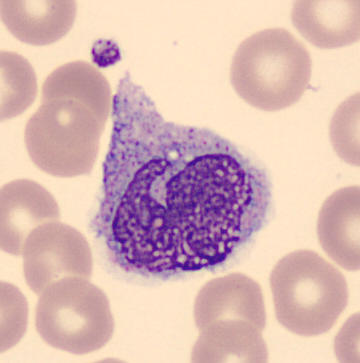

Specimen: peripheral blood film.
Cell: monocyte.